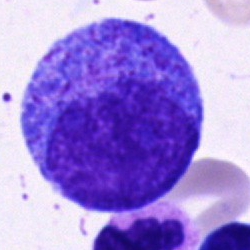

Showing a progranulocyte.